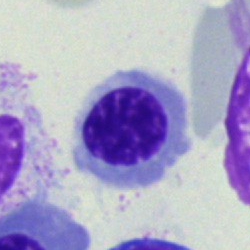 Morphology — erythroblast.